Bone marrow smear · MGG-stained · image size 250×250 — 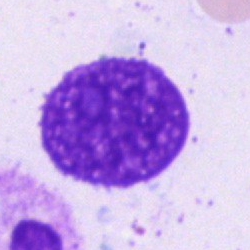 This is an artefact.